Bone marrow aspirate smear — 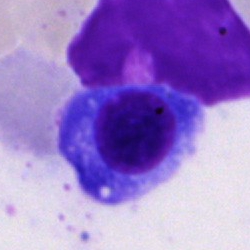The morphological class is plasmacyte.